Bone marrow aspirate smear: 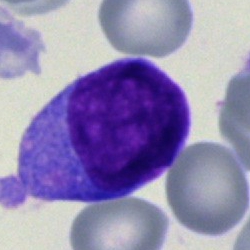Blast.